Bone marrow aspirate smear. May-Grünwald-Giemsa/Pappenheim stain. Field centered on one cell.
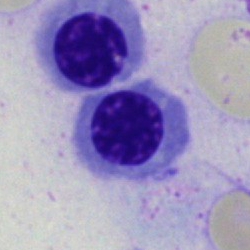 Cell — normoblast.